Bone marrow aspirate smear: 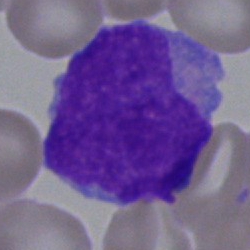
Morphological class: blast cell.